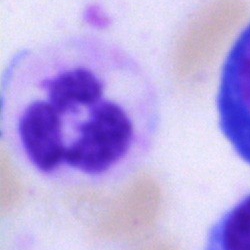 Cell type: polymorphonuclear neutrophil.